Bone marrow aspirate smear; 40× objective, oil immersion
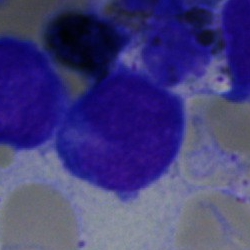Cell at the center identified as a blast.